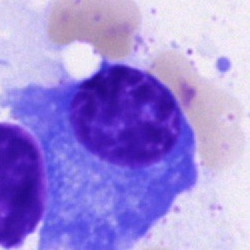
Q: What is shown here?
A: This is a plasma cell.